Bone marrow smear
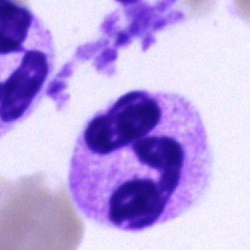

Impression — neutrophil (segmented).